Single-cell crop; peripheral blood film — 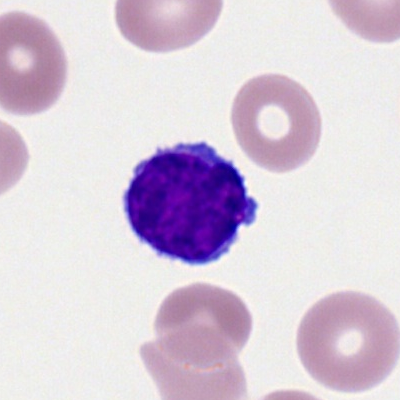Morphological class — typical lymphocyte.